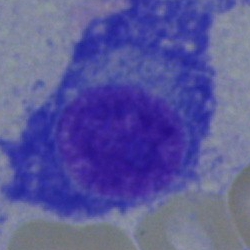

Cell type — plasmacyte.